Bone marrow aspirate smear: 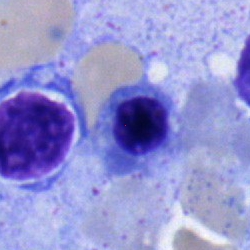
Classification — nucleated red blood cell.